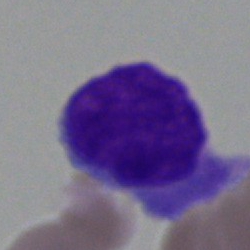
Cell — blast.